Bone marrow aspirate smear.
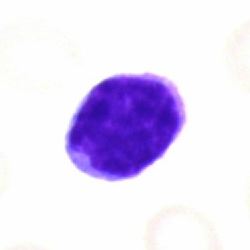 The cell type is lymphocyte.